Bone marrow smear — 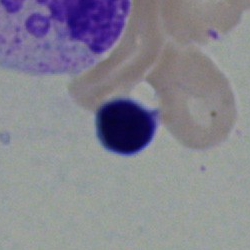

Nucleated red blood cell.